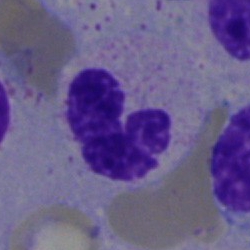 Impression → neutrophil (segmented).